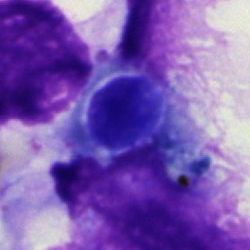

Morphology consistent with a nucleated red blood cell.